Bone marrow smear — 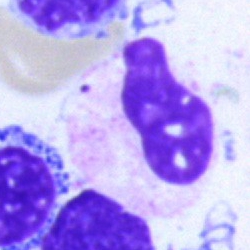
Cell type — artifact.